Bone marrow aspirate smear.
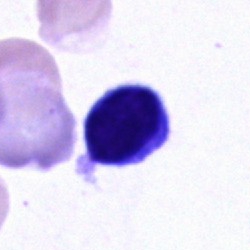
Q: Which cell type is shown here?
A: This is a lymphocyte.